Bone marrow aspirate smear. May-Grünwald-Giemsa/Pappenheim stain: 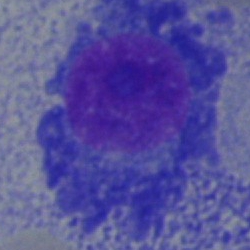

The cell is plasma cell.